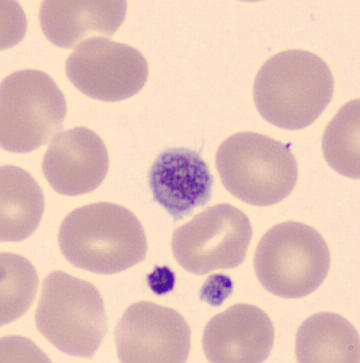

Specimen: peripheral blood film.
Morphological class: thrombocyte.